Brightfield microscopy, 40× oil immersion; 250×250 px; bone marrow smear — 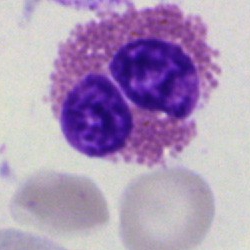 Q: What type of cell is this?
A: Eosinophil.